Bone marrow aspirate smear:
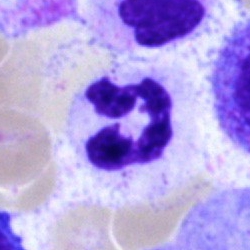A segmented neutrophil.